Bone marrow smear
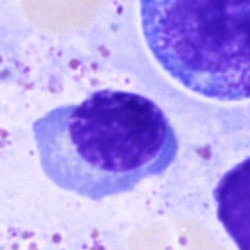
Q: What type of cell is this?
A: It is a nucleated red cell.